Bone marrow smear — 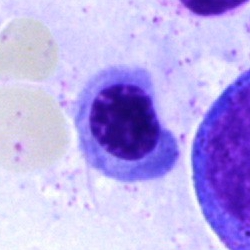 Q: What cell is this?
A: This is a normoblast.